Image size 250×250; bone marrow smear; May-Grünwald-Giemsa/Pappenheim stain — 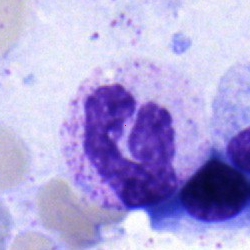
Cell = segmented neutrophil.